Bone marrow smear; May-Grünwald-Giemsa/Pappenheim stain: 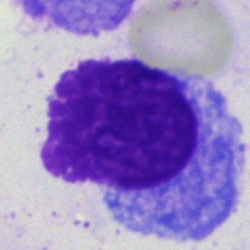Artifact.